Bone marrow smear — 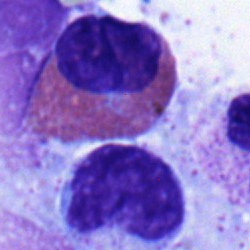Eosinophilic granulocyte.